Bone marrow smear — 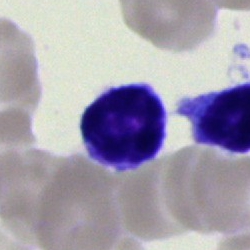
Cell — lymphocyte.